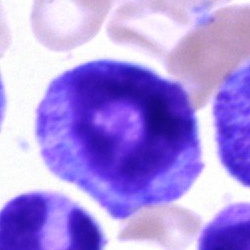
Q: What is shown here?
A: Progranulocyte.